Bone marrow smear · single-cell crop.
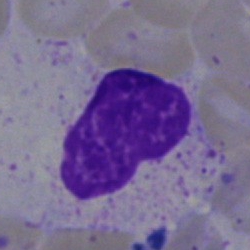
Cell at the center identified as an artefact.